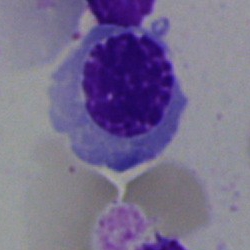
{"cell_type": "nucleated red cell", "lineage": "erythroid"}